Cropped around one cell · bone marrow smear.
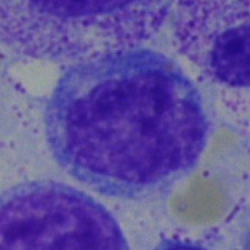Q: What type of cell is this?
A: Monocyte.